Bone marrow smear:
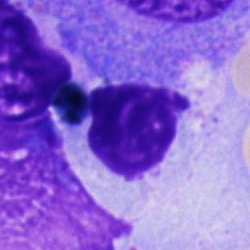 {"cell_type": "artefact"}